Bone marrow smear
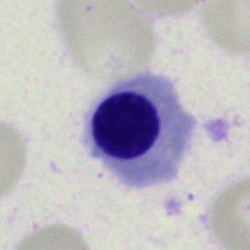Classification: erythroblast.